Bone marrow aspirate smear.
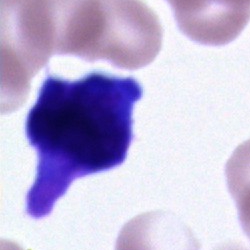Morphology consistent with an unidentifiable cell.